Bone marrow smear
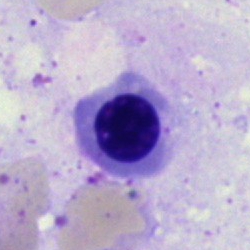

This is a normoblast.